250 by 250 pixels. Bone marrow aspirate smear
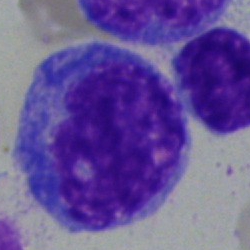

Morphological class — blast cell.